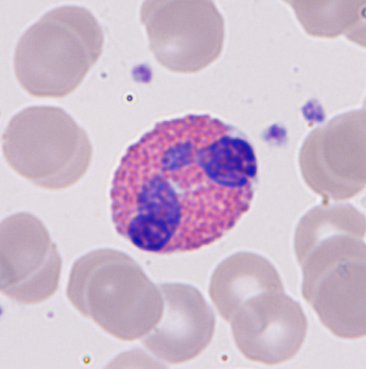

Impression — eosinophil.

Acquisition: Peripheral blood smear.